Bone marrow smear; Pappenheim-stained — 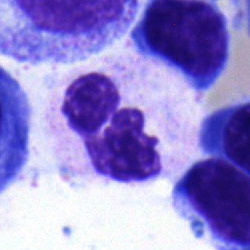
Segmented neutrophil.